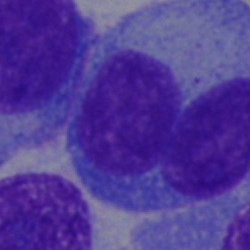 Cell at the center identified as a plasmacyte.